Bone marrow smear · 250×250: 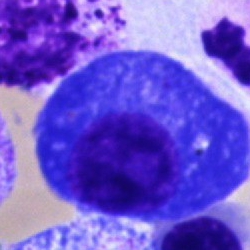

Classification = plasma cell.